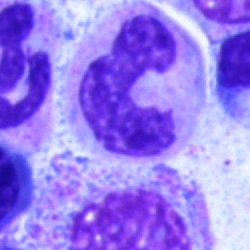
Specimen: bone marrow aspirate smear.
Cell: band-form neutrophil.
Lineage: myeloid.